400×400. M8 digital microscope (Precipoint), 100× oil immersion. Peripheral blood film
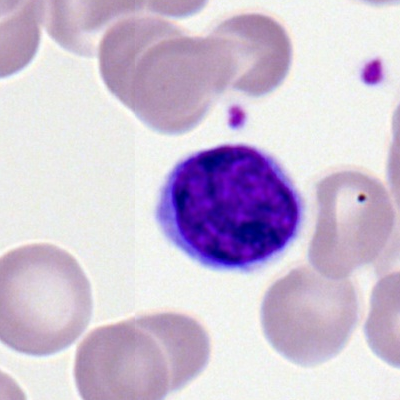
Q: What cell is this?
A: A lymphocyte.